Brightfield microscopy, 40× oil immersion · image size 250×250 · bone marrow aspirate smear.
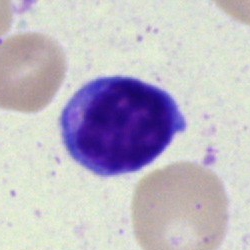Showing a lymphocyte.